Single-cell crop. Bone marrow smear. 250×250
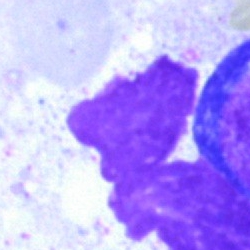 This is an artefact.